Bone marrow smear:
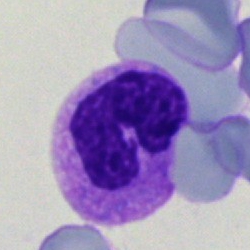 Classification = band neutrophil.